Bone marrow aspirate smear. MGG-stained:
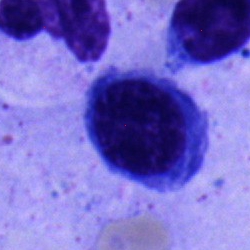 A normoblast.